MGG-stained; single-cell crop; bone marrow aspirate smear — 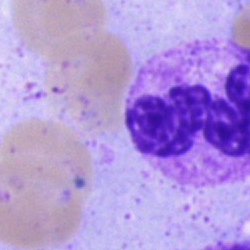
Polymorphonuclear neutrophil.